Bone marrow aspirate smear · image size 250×250: 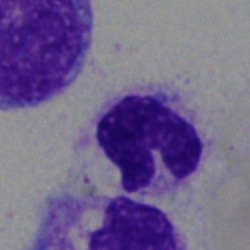 {"cell_type": "segmented neutrophil", "lineage": "myeloid"}